Peripheral blood film
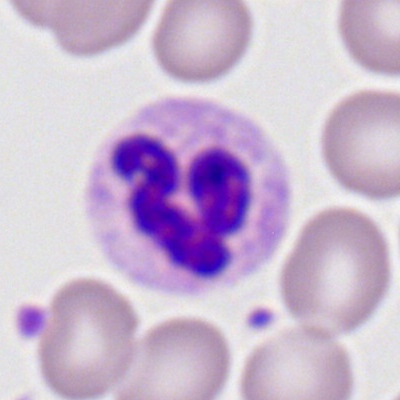{"cell_type": "neutrophil (segmented)"}